Bone marrow smear; May-Grünwald-Giemsa stain:
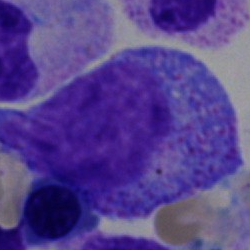
Progranulocyte.